Bone marrow smear.
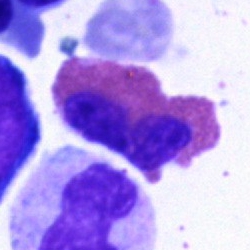 Morphology → eosinophil.